Bone marrow smear — 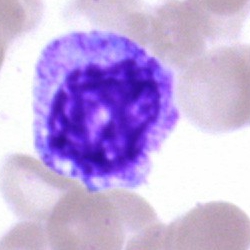 Specimen: bone marrow smear.
Cell type: myelocyte.